Bone marrow smear:
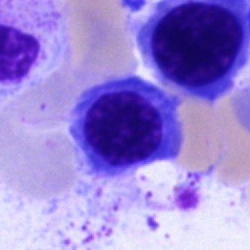Specimen: bone marrow aspirate smear.
Classification: erythroblast.
Lineage: erythroid.